Bone marrow aspirate smear — 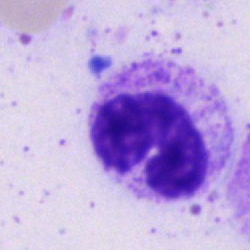 Cell at the center identified as a band-form neutrophil.